Bone marrow smear
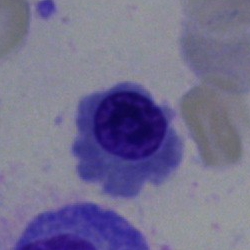
Cell type = normoblast.